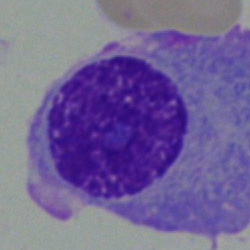
This is a plasmacyte.